Bone marrow aspirate smear; May-Grünwald-Giemsa/Pappenheim stain; 40× oil immersion:
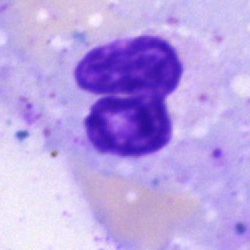Q: What type of cell is this?
A: This is a polymorphonuclear neutrophil.